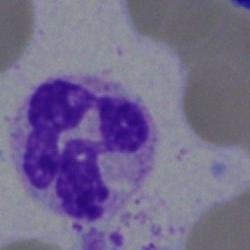 {"cell_type": "segmented neutrophil", "lineage": "myeloid"}